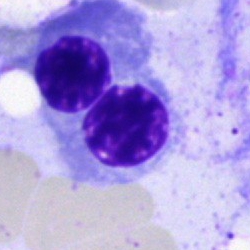
Specimen: bone marrow aspirate smear.
Classification: normoblast.